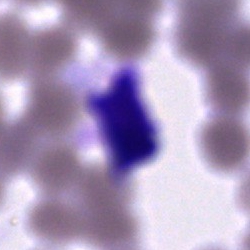 An artifact on a bone marrow smear.